Bone marrow smear; 40× objective, oil immersion; field centered on one cell
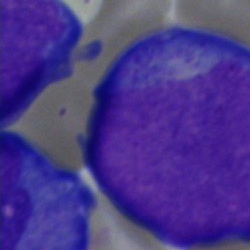A blast.